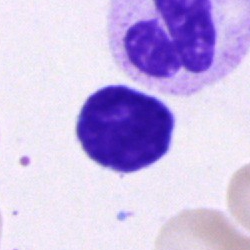

{"cell_type": "lymphocyte", "lineage": "lymphoid"}